Peripheral blood smear. Romanowsky-type stain — 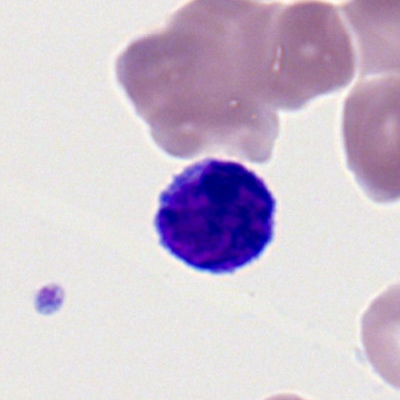Cell type: lymphocyte.